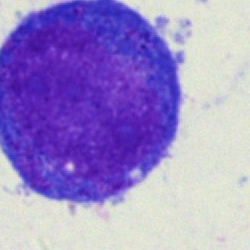Morphological class = progranulocyte.